Pappenheim-stained. Bone marrow smear
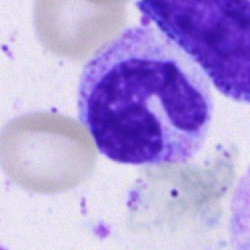 The cell shown is a band neutrophil.